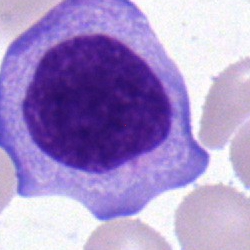
Cell type — lymphocyte.